Brightfield microscopy, 40× oil immersion. Bone marrow smear:
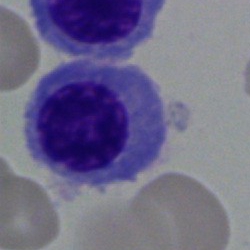

A nucleated red cell.